Peripheral blood film — 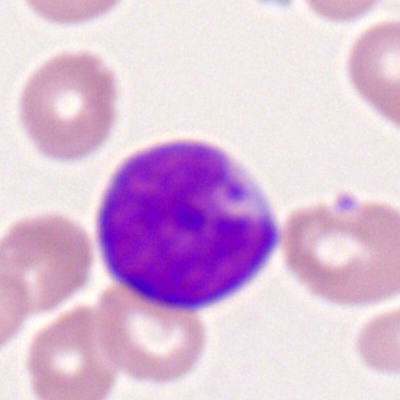

A myeloblast.